Bone marrow smear
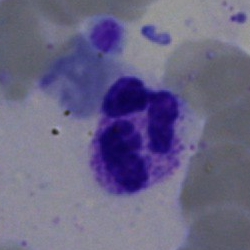 A polymorphonuclear neutrophil.